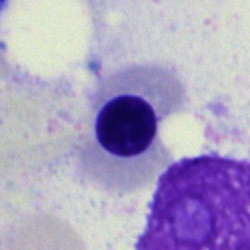
Specimen: bone marrow smear.
Morphological class: nucleated red blood cell.
Lineage: erythroid.